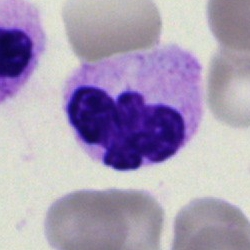
Q: Which cell type is shown here?
A: A segmented neutrophil.